Bone marrow aspirate smear · 250 by 250 pixels — 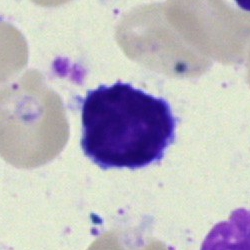 A lymphocyte.